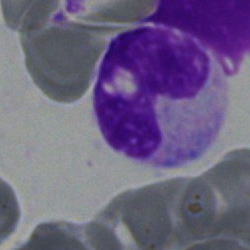Bone marrow aspirate smear, cell at the center — stab cell.